Bone marrow smear. Pappenheim-stained:
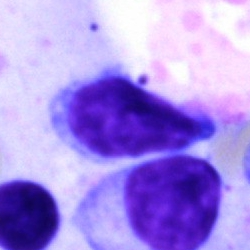 Impression — lymphocyte.